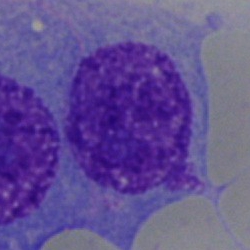 Morphological class = plasmacyte.